Bone marrow smear:
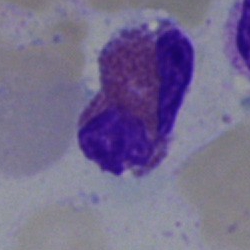
Specimen: bone marrow smear.
Cell: eosinophilic granulocyte.